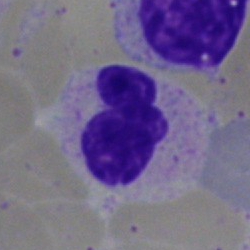

Single-cell crop from a bone marrow smear: segmented neutrophil.